Bone marrow aspirate smear. Field centered on one cell. 250×250 px
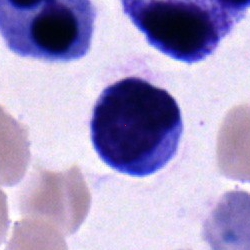

Lymphocyte.